Brightfield microscopy, 40× oil immersion · bone marrow aspirate smear — 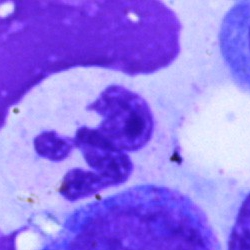
Q: Identify the cell.
A: A neutrophil (segmented).